250×250 · bone marrow aspirate smear · single-cell crop:
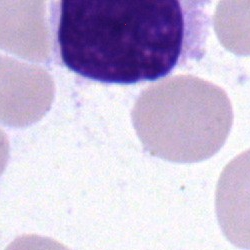

Showing a lymphocyte.